Cropped around one cell. Bone marrow smear: 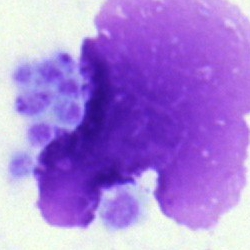Showing an artifact.